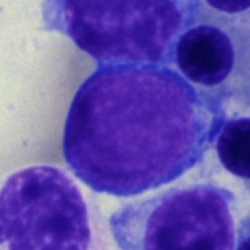Morphology → pronormoblast.